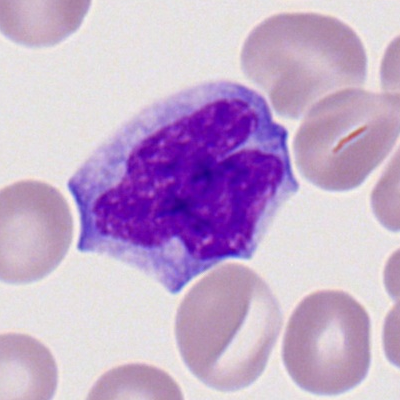Monocyte.